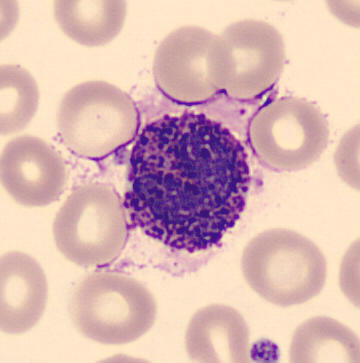
The cell is basophil. Image: Cell of interest centered in the field · peripheral blood film · automated cell imaging (CellaVision DM96).